Bone marrow aspirate smear
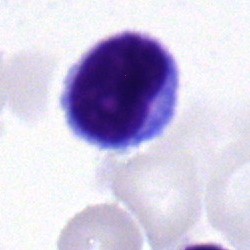The cell type is lymphocyte.